Cell of interest centered in the field; bone marrow smear; brightfield microscopy, 40× oil immersion: 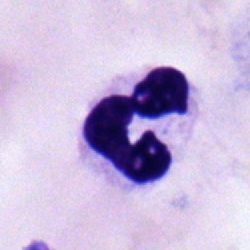
Cell type: segmented neutrophil.